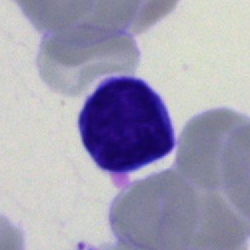
Cell at the center identified as a lymphocyte.